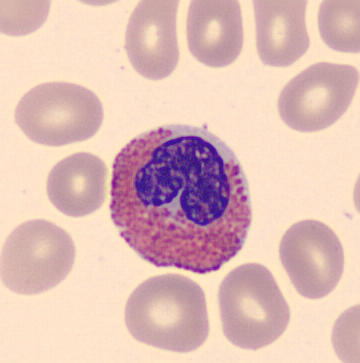Specimen: peripheral blood film.
Cell type: eosinophilic granulocyte.
Lineage: myeloid.